Bone marrow smear: 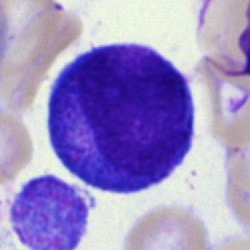 Cell at the center identified as a progranulocyte.